Peripheral blood smear:
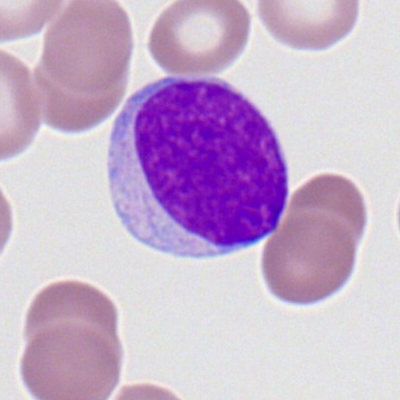

This is a myeloblast.